Bone marrow aspirate smear · brightfield, 40× oil-immersion objective.
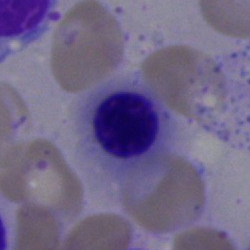Specimen: bone marrow aspirate smear.
Classification: normoblast.